Single-cell crop. 40× objective, oil immersion. Bone marrow aspirate smear — 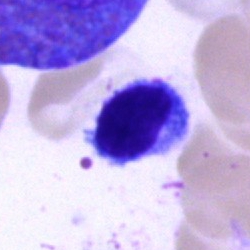Specimen: bone marrow smear.
Cell: lymphocyte.
Lineage: lymphoid.